Peripheral blood film; image size 400×400:
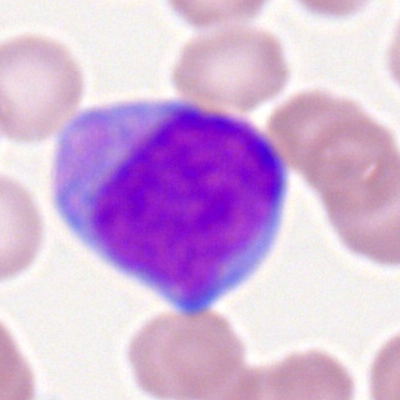
The cell is myeloid blast.